May-Grünwald-Giemsa/Pappenheim stain; bone marrow smear — 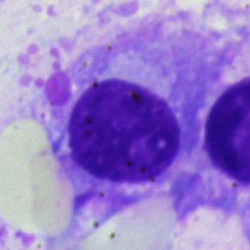Morphological class: plasma cell.